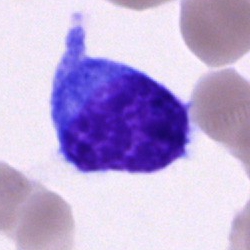Morphology consistent with a blast cell.